Cropped around one cell. Bone marrow aspirate smear
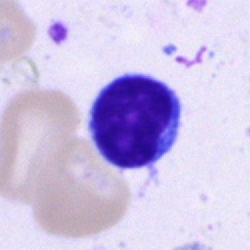

Q: What is shown here?
A: It is a lymphocyte.